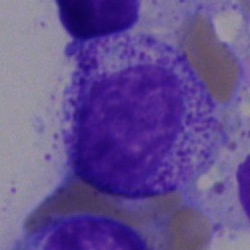

Single-cell crop from a bone marrow smear: myelocyte.